Peripheral blood smear · brightfield, 100× oil-immersion objective — 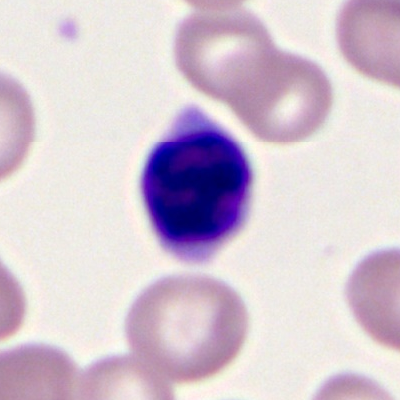

A typical lymphocyte.